Bone marrow aspirate smear · 250×250 px · 40× oil immersion.
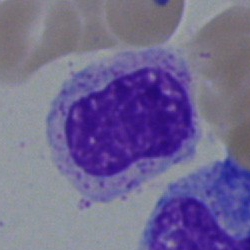

Classification — myelocyte.